Bone marrow aspirate smear: 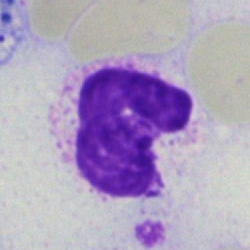{"cell_type": "artifact"}